Bone marrow smear — 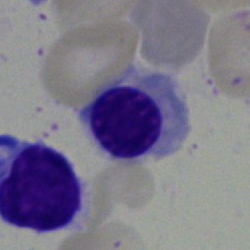

Q: Which cell type is shown here?
A: This is a normoblast.